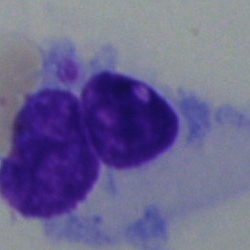

Bone marrow smear showing a hairy cell.